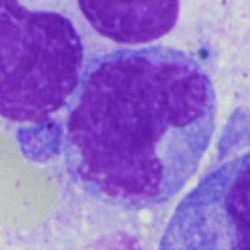Cell — monocyte.